40× oil immersion; bone marrow smear; single-cell crop — 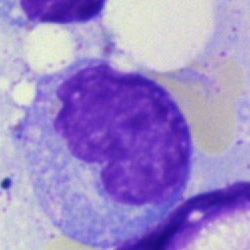

Q: Which cell type is shown here?
A: It is a monocyte.